Bone marrow smear. Cropped around one cell: 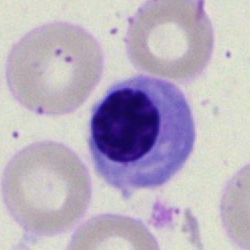 Classification — nucleated red cell.